Bone marrow smear
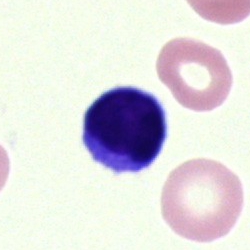The cell shown is a lymphocyte.